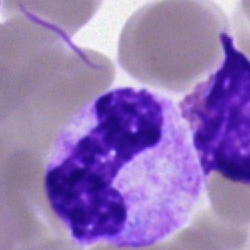 Morphology consistent with a neutrophil (band).